MGG-stained · peripheral blood film: 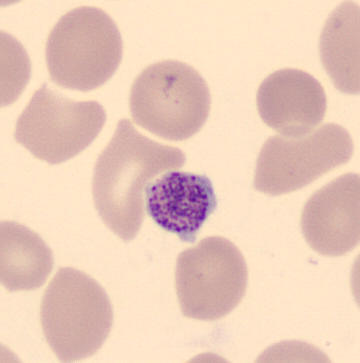
Specimen: peripheral blood film.
Cell type: platelet.